Bone marrow smear.
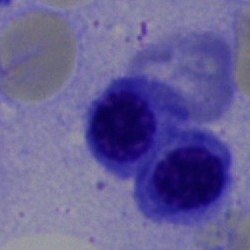Specimen: bone marrow aspirate smear.
Classification: normoblast.
Lineage: erythroid.